Bone marrow smear:
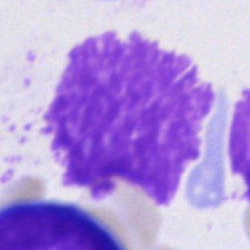

Classification — artifact.